Bone marrow smear; brightfield microscopy, 40× oil immersion: 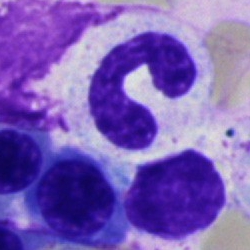

Showing a neutrophil (segmented).